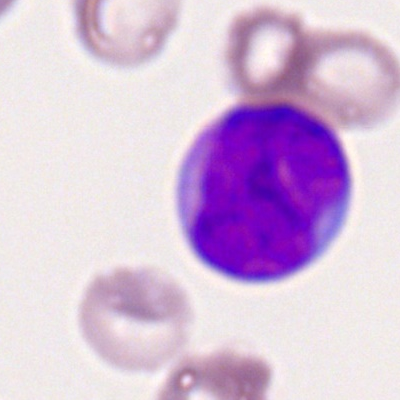
Cell type = myeloblast.